Pappenheim-stained · 40× oil immersion · bone marrow aspirate smear:
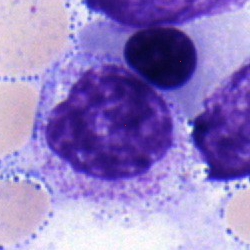 Specimen: bone marrow smear.
Cell type: myelocyte.